Bone marrow smear — 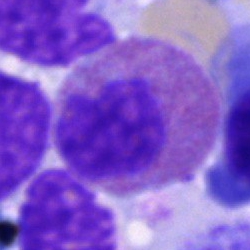 Cell type — eosinophil.